Bone marrow smear; MGG-stained; cropped around one cell
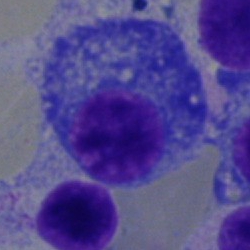
Specimen: bone marrow aspirate smear.
Cell: plasma cell.
Lineage: lymphoid.